Bone marrow smear; May-Grünwald-Giemsa stain: 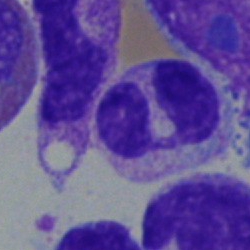 The classification is segmented neutrophil.